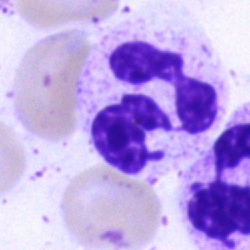 {"cell_type": "neutrophil (segmented)", "lineage": "myeloid"}